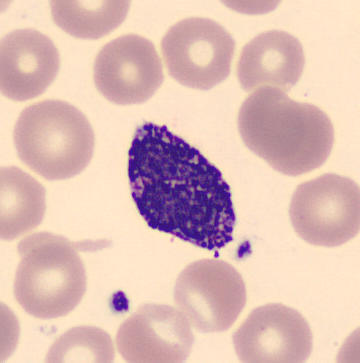
Q: What is shown here?
A: Basophil.

May-Grünwald-Giemsa-stained. Single-cell crop. Peripheral blood smear.